Bone marrow aspirate smear. Single-cell crop
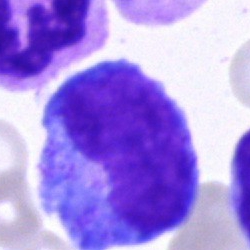
Specimen: bone marrow smear.
Cell: promyelocyte.